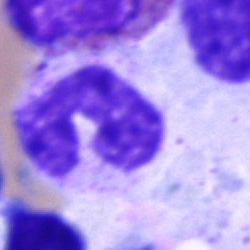
Classification: neutrophil (band).